250 by 250 pixels; bone marrow smear: 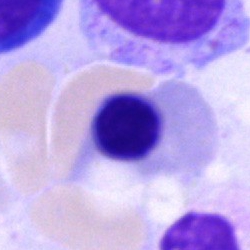 Q: What is the morphological classification of this cell?
A: A nucleated red blood cell.